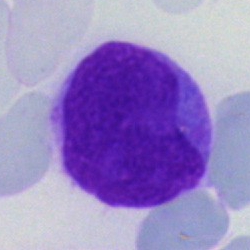

Impression → blast.